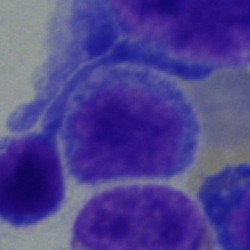
Q: What is the morphological classification of this cell?
A: Lymphocyte.